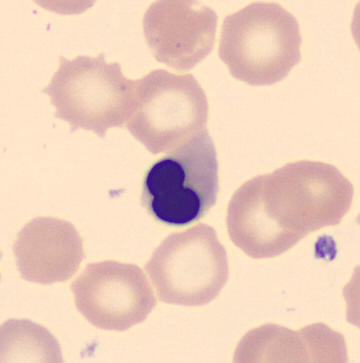 Q: What type of cell is this?
A: This is an erythroblast.